Bone marrow aspirate smear:
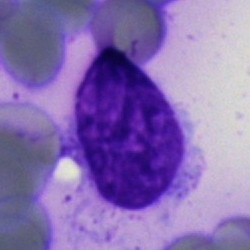

Specimen: bone marrow smear.
Cell type: artifact.